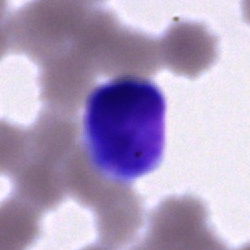Bone marrow smear showing an artefact.